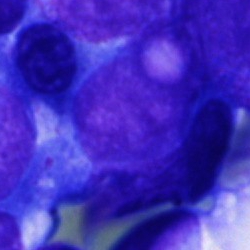 The cell shown is an artifact.